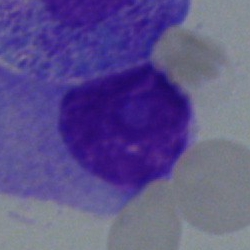
Cell: plasma cell.